Bone marrow smear:
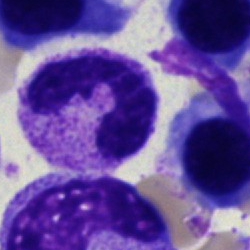

Neutrophil (segmented).